Bone marrow aspirate smear · brightfield microscopy, 40× oil immersion:
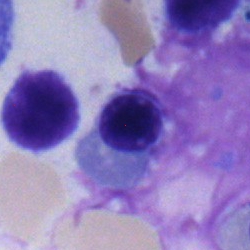

Impression → normoblast.